Bone marrow smear; May-Grünwald-Giemsa stain; cropped around one cell.
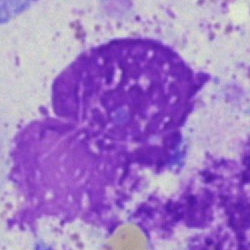 Q: What is shown here?
A: An artifact.